Bone marrow smear.
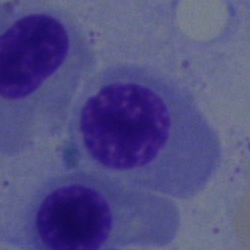
This is an erythroblast.